May-Grünwald-Giemsa/Pappenheim stain; bone marrow smear:
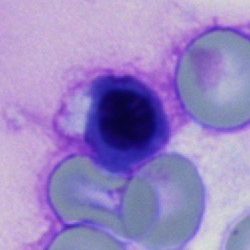 Cell type — nucleated red cell.